Cropped around one cell · bone marrow aspirate smear:
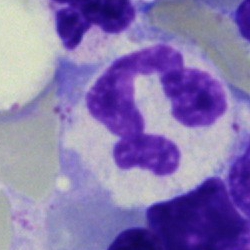 Morphological class: segmented neutrophil.